Bone marrow aspirate smear. Cropped around one cell. MGG-stained:
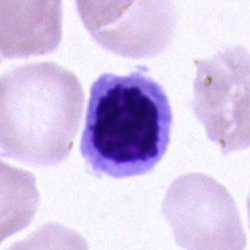The cell shown is a normoblast.